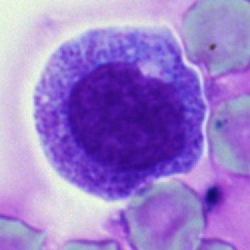
Q: What cell is this?
A: This is a promyelocyte.